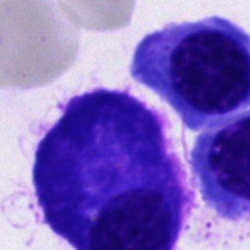Showing a plasma cell.